Bone marrow smear.
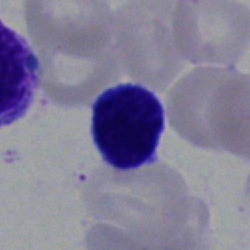

Cell type — lymphocyte.